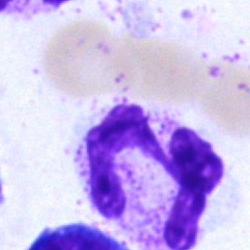Morphology → polymorphonuclear neutrophil.